40× oil immersion; bone marrow smear:
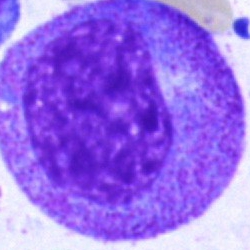Q: What cell is this?
A: It is a progranulocyte.